Bone marrow smear: 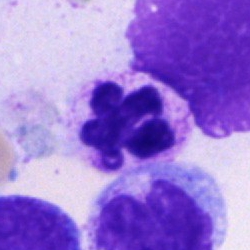 {"cell_type": "polymorphonuclear neutrophil", "lineage": "myeloid"}